Bone marrow smear.
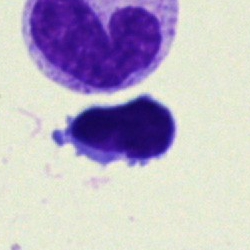

Specimen: bone marrow smear.
Morphological class: lymphocyte.
Lineage: lymphoid.